Bone marrow aspirate smear. Image size 250×250
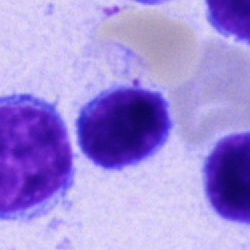
Cell type: lymphocyte.